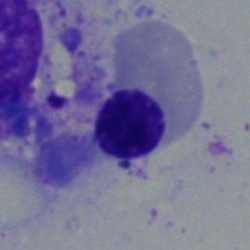 Impression → nucleated red blood cell.